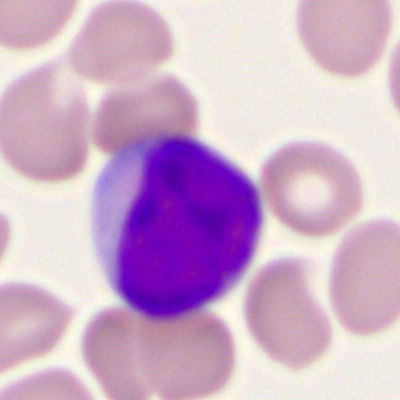
Cell type = myeloblast.